Brightfield, 40× oil-immersion objective · bone marrow aspirate smear.
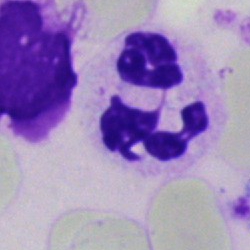 {"cell_type": "polymorphonuclear neutrophil", "lineage": "myeloid"}